Bone marrow smear
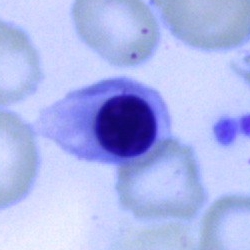

Q: Which cell type is shown here?
A: It is a normoblast.